Bone marrow aspirate smear · cell of interest centered in the field.
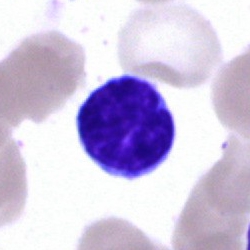
Q: What is the morphological classification of this cell?
A: Lymphocyte.